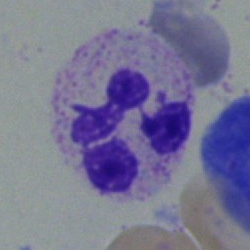 Morphological class — polymorphonuclear neutrophil.